Bone marrow smear.
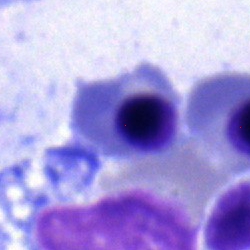
The cell type is normoblast.